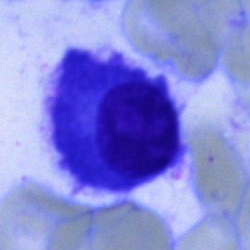
{"cell_type": "plasma cell", "lineage": "lymphoid"}